Bone marrow smear.
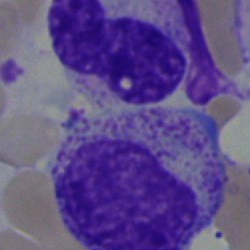

Myelocyte.